Bone marrow aspirate smear · brightfield microscopy, 40× oil immersion
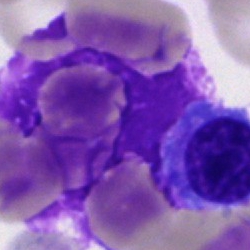 Morphology consistent with an artefact.